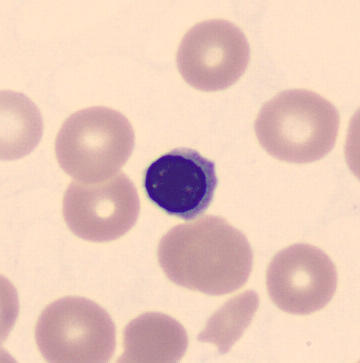

Q: Identify the cell.
A: This is a nucleated red cell. Peripheral blood film.